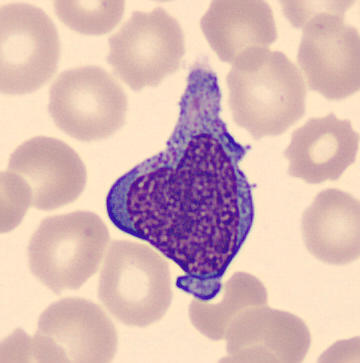Q: Which cell type is shown here?
A: This is a monocyte.

Peripheral blood film.